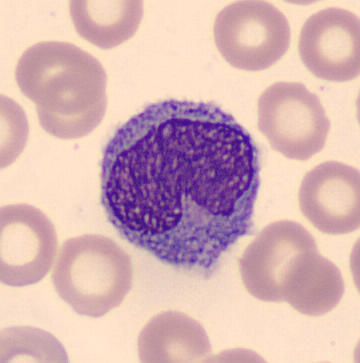
Preparation: May-Grünwald-Giemsa-stained. Peripheral blood smear. Q: Identify the cell.
A: Monocyte.